Bone marrow aspirate smear.
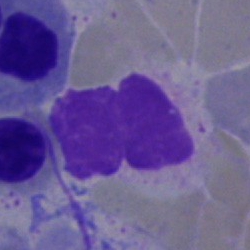

Morphology consistent with an artifact.